Bone marrow smear: 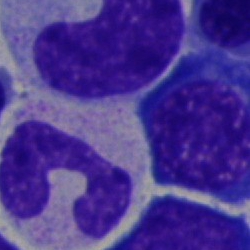

Segmented neutrophil.